Bone marrow smear; MGG-stained:
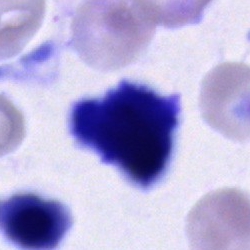

Cell type = unidentifiable cell.